Bone marrow aspirate smear: 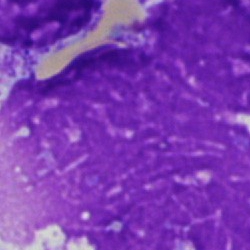 Specimen: bone marrow smear.
Morphological class: artefact.